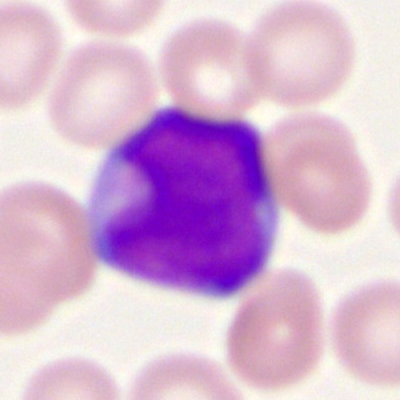
{"cell_type": "myeloblast", "lineage": "myeloid"}